Bone marrow aspirate smear — 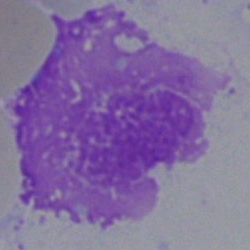Morphology consistent with an artefact.